Bone marrow aspirate smear; May-Grünwald-Giemsa stain.
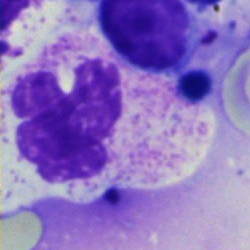 Classification: polymorphonuclear neutrophil.